Single-cell crop; brightfield microscopy, 40× oil immersion; bone marrow aspirate smear
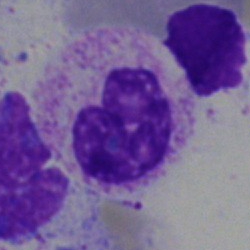 Morphology consistent with a metamyelocyte.